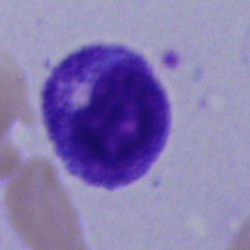Classification: unidentifiable cell.